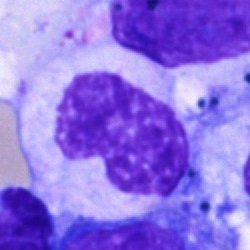

Showing a metamyelocyte.